Bone marrow aspirate smear
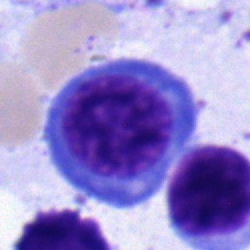
Showing a normoblast.